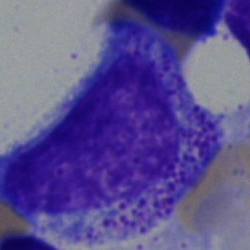
Morphology consistent with a progranulocyte.